250 by 250 pixels · bone marrow smear: 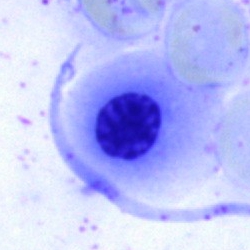

Classification = erythroblast.